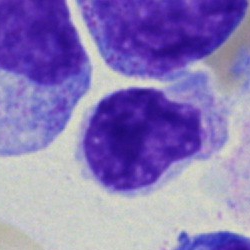
Q: Which cell type is shown here?
A: It is a lymphocyte.